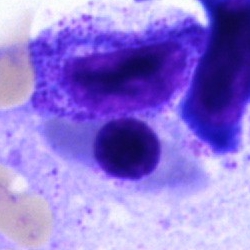

{"cell_type": "nucleated red blood cell", "lineage": "erythroid"}